Bone marrow smear · 40× objective, oil immersion
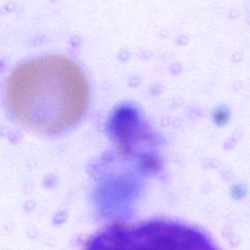
Cell at the center identified as an artefact.